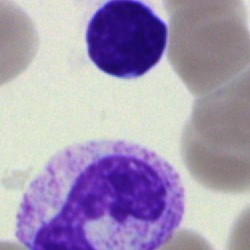
This is an artefact.